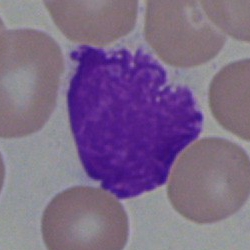

Impression — artifact.